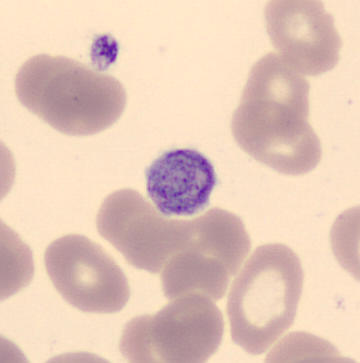Specimen: peripheral blood film.
Cell type: platelet. 360×363 px · May-Grünwald-Giemsa-stained.